Bone marrow smear · cropped around one cell: 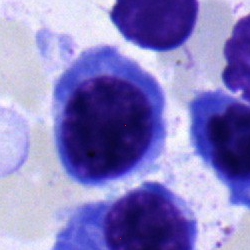 This is a nucleated red cell.